Bone marrow aspirate smear; 250×250; brightfield microscopy, 40× oil immersion
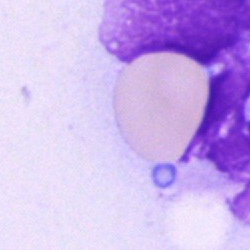

This is an artifact.